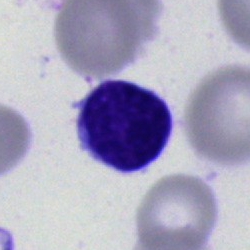 Q: What is shown here?
A: It is a blast.